Peripheral blood smear:
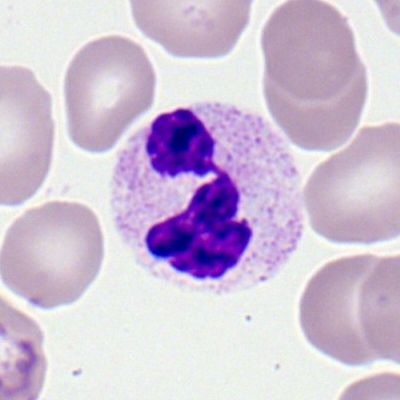
A neutrophil (segmented).